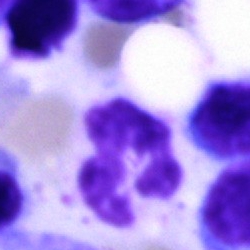 A neutrophil (segmented).